Bone marrow smear: 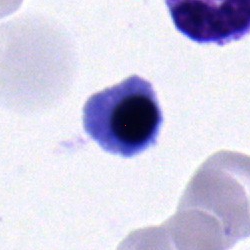Showing a normoblast.